Bone marrow smear
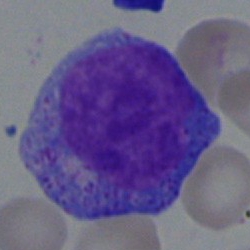 A progranulocyte.